Bone marrow smear · cropped around one cell · Pappenheim-stained — 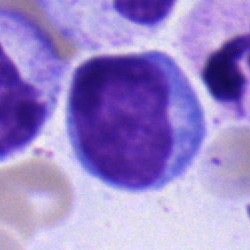Morphology consistent with a lymphocyte.